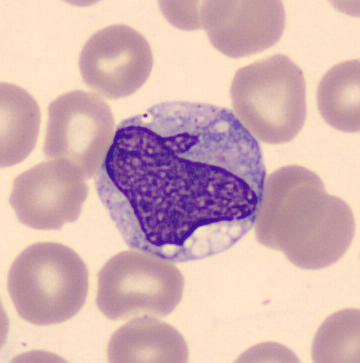Cell at the center identified as a monocyte.

Acquisition: Field centered on one cell. Peripheral blood smear. 360×363 px.